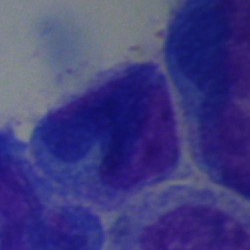

Morphological class — artifact.